Bone marrow smear: 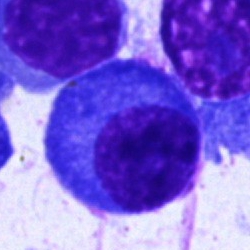 Showing a plasma cell.